Romanowsky-stained; peripheral blood smear:
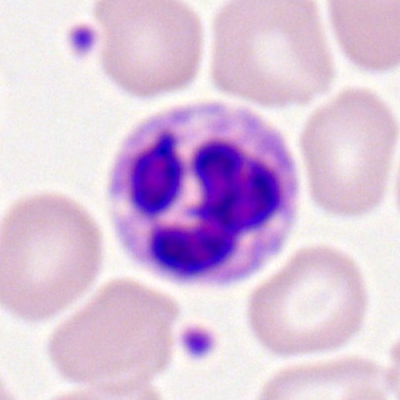 Cell at the center identified as a segmented neutrophil.